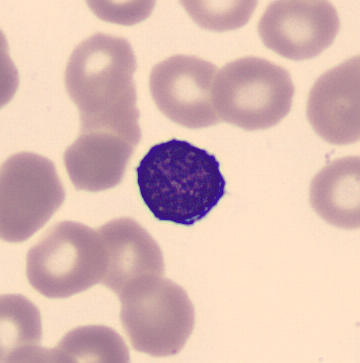

Cell = lymphocyte. Acquisition: Peripheral blood film.